Bone marrow aspirate smear: 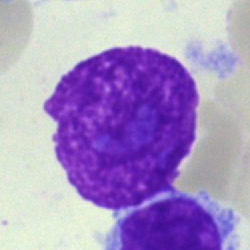
Specimen: bone marrow smear.
Cell: artifact.